Brightfield, 40× oil-immersion objective. Bone marrow aspirate smear: 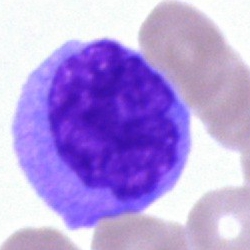 Q: What type of cell is this?
A: It is a monocyte.